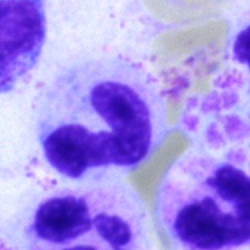

Bone marrow smear showing a band-form neutrophil.